Bone marrow aspirate smear: 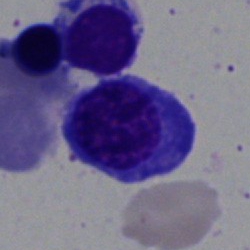 Impression → normoblast.